Pappenheim-stained. Bone marrow aspirate smear. Cell of interest centered in the field: 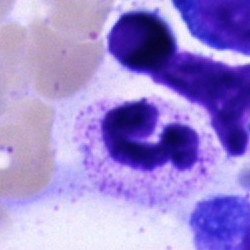

Q: What type of cell is this?
A: Neutrophil (segmented).